250×250; bone marrow smear: 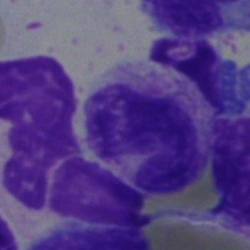

This is a neutrophil (segmented).